Bone marrow smear.
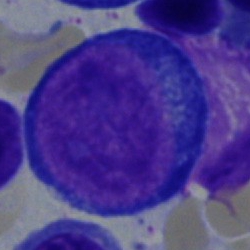

Impression — pronormoblast.